Bone marrow aspirate smear · May-Grünwald-Giemsa stain — 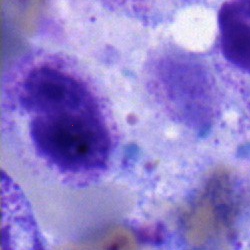 Morphology — band neutrophil.